Bone marrow smear · May-Grünwald-Giemsa/Pappenheim stain · 250 by 250 pixels
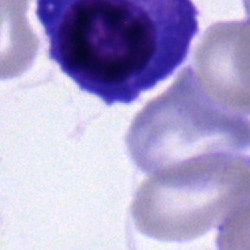 Morphology — plasma cell.